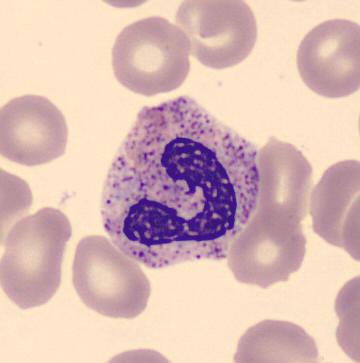
Peripheral blood film. Q: What cell is this?
A: It is a band-form neutrophil.